Single-cell crop · bone marrow aspirate smear.
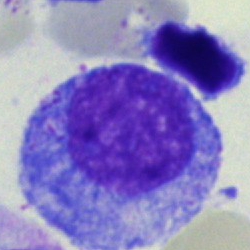
Cell at the center identified as a progranulocyte.